40× oil immersion. Bone marrow aspirate smear. Image size 250×250
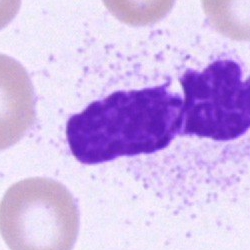
Artefact.